Bone marrow aspirate smear — 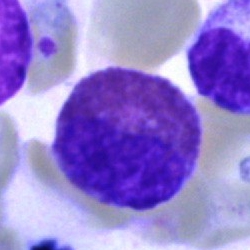

Showing an eosinophilic granulocyte.